250 by 250 pixels · bone marrow smear · Pappenheim-stained: 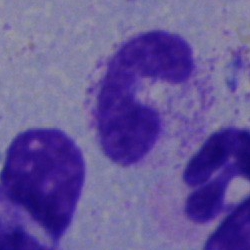

Morphology — band-form neutrophil.